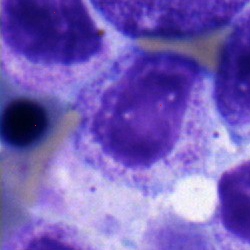Single-cell crop from a bone marrow smear: normoblast.